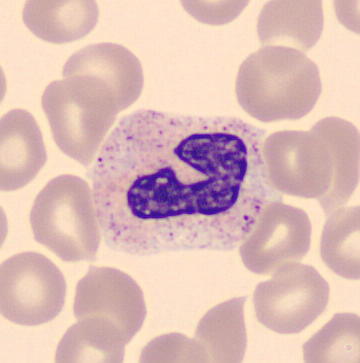
Peripheral blood smear.

Q: Which cell type is shown here?
A: It is a band neutrophil.